250×250 px. Bone marrow smear:
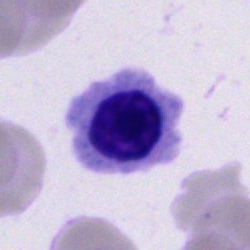

Q: What is the morphological classification of this cell?
A: It is a nucleated red cell.